May-Grünwald-Giemsa stain. Single-cell crop. Bone marrow smear
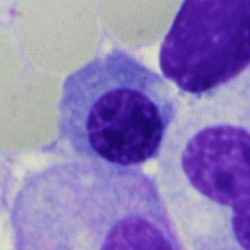
This is a nucleated red cell.